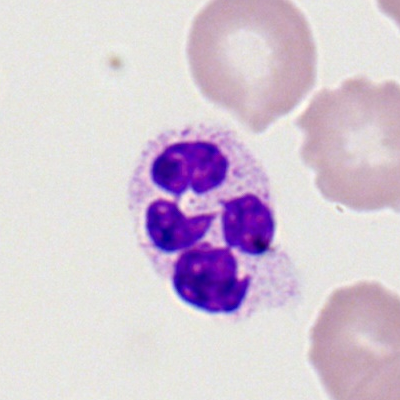 Specimen: peripheral blood smear.
Cell: segmented neutrophil.